250 by 250 pixels · bone marrow aspirate smear · field centered on one cell
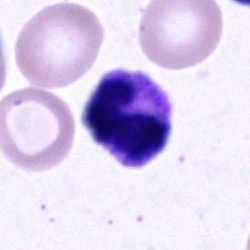{"cell_type": "polymorphonuclear neutrophil", "lineage": "myeloid"}